Bone marrow smear.
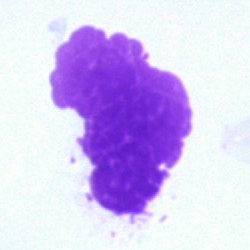Specimen: bone marrow smear.
Classification: artefact.